Image size 250×250 · field centered on one cell · bone marrow smear — 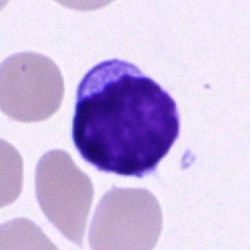

Impression → lymphocyte.